Bone marrow smear.
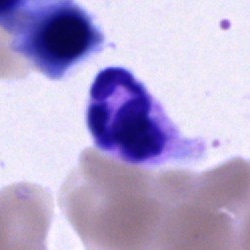
The cell type is polymorphonuclear neutrophil.